Peripheral blood film:
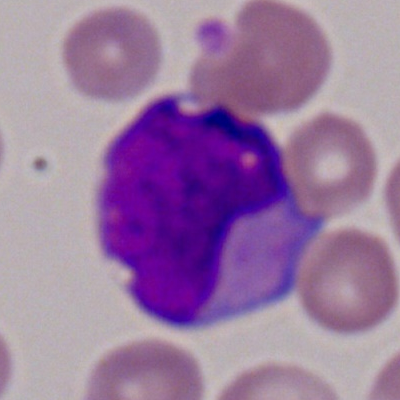
Morphological class = myeloid blast.